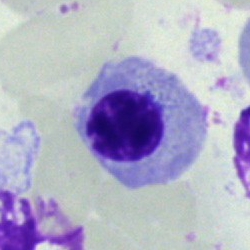 This is a normoblast.